Bone marrow aspirate smear.
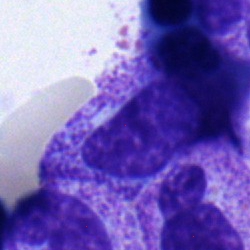
Q: What type of cell is this?
A: This is a metamyelocyte.